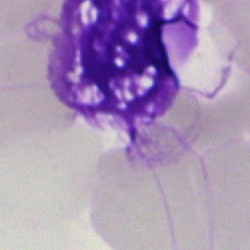
Bone marrow aspirate smear, cell at the center — artefact.